Bone marrow smear. Cropped around one cell
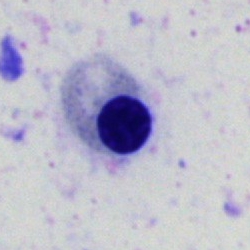

Impression — nucleated red cell.